40× objective, oil immersion · bone marrow aspirate smear: 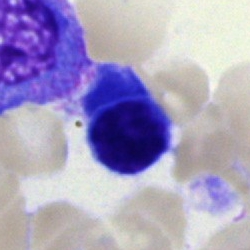

Q: Which cell type is shown here?
A: It is a lymphocyte.